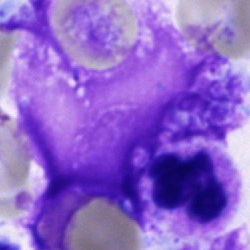
An artefact.